40× objective, oil immersion · bone marrow smear:
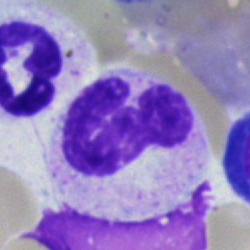
Q: Which cell type is shown here?
A: A neutrophil (segmented).